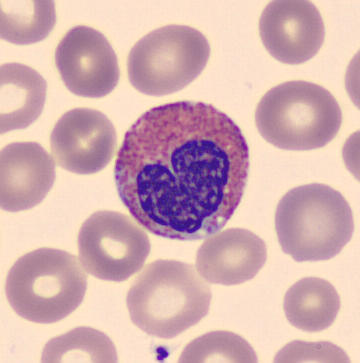
Classification: eosinophilic granulocyte. Image: Peripheral blood film.